Bone marrow smear: 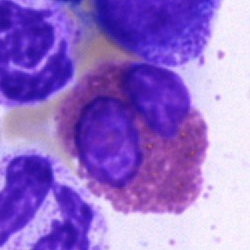 Cell type = eosinophil.